Peripheral blood smear: 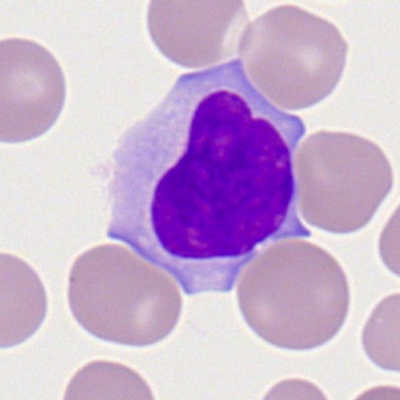

A typical lymphocyte.